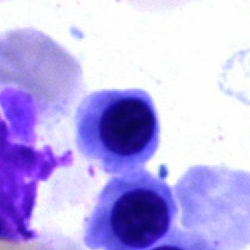
Q: What is shown here?
A: A nucleated red blood cell.